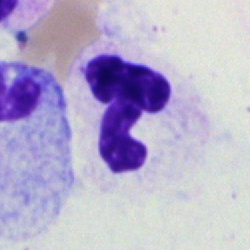
Specimen: bone marrow smear.
Cell: neutrophil (segmented).
Lineage: myeloid.